May-Grünwald-Giemsa/Pappenheim stain · bone marrow smear
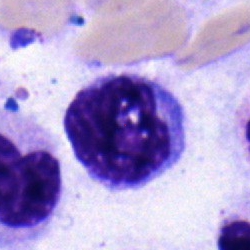
This is a monocyte.